Bone marrow smear — 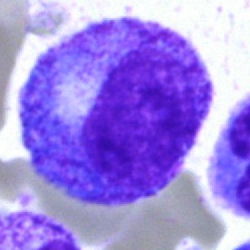 Q: Identify the cell.
A: Progranulocyte.